Bone marrow aspirate smear
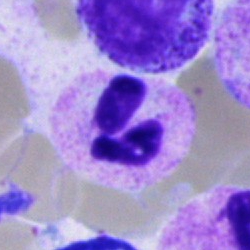

Morphology consistent with a neutrophil (segmented).